Bone marrow aspirate smear — 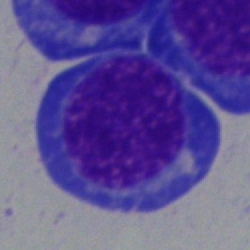
Q: Identify the cell.
A: A normoblast.